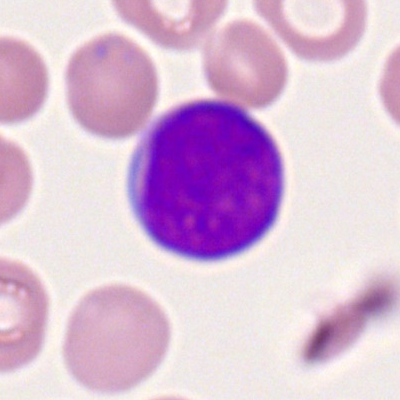 Classification: myeloid blast.